360×363 px. Peripheral blood film. CellaVision DM96:
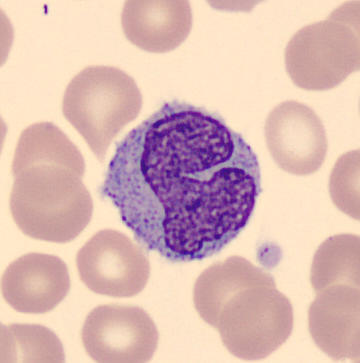Specimen: peripheral blood smear.
Cell type: monocyte.